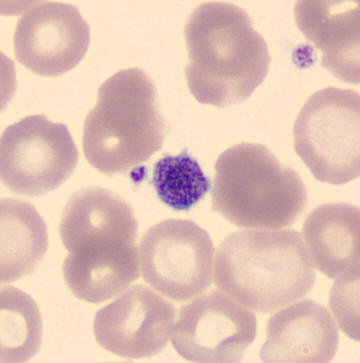
Specimen: peripheral blood smear.
Morphological class: platelet (thrombocyte).